Bone marrow aspirate smear
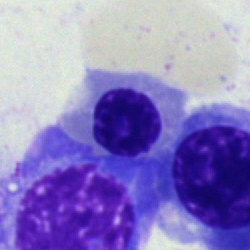The classification is nucleated red blood cell.